Bone marrow smear; brightfield, 40× oil-immersion objective; May-Grünwald-Giemsa stain — 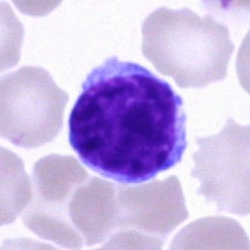Specimen: bone marrow aspirate smear.
Morphological class: lymphocyte.
Lineage: lymphoid.